Bone marrow aspirate smear; brightfield, 40× oil-immersion objective: 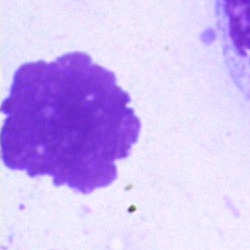

Showing an artefact.